250×250. Bone marrow aspirate smear: 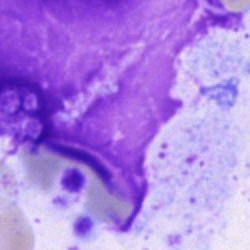 The cell shown is an artifact.